Bone marrow aspirate smear. 250×250 — 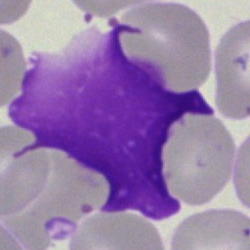

Q: What is shown here?
A: It is an artefact.